Bone marrow aspirate smear — 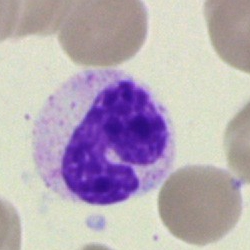The cell shown is a polymorphonuclear neutrophil.